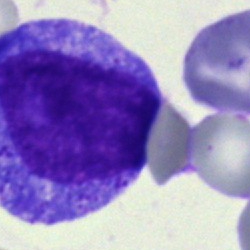 Impression → promyelocyte.